Pappenheim-stained; bone marrow smear; 250×250
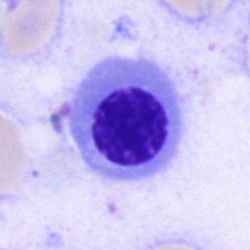

A nucleated red blood cell.